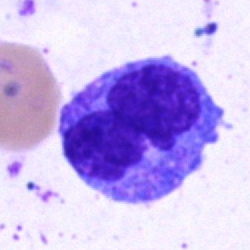Classification — monocyte.